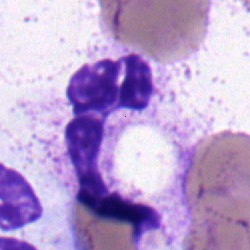 A segmented neutrophil.